250×250 px. Bone marrow aspirate smear: 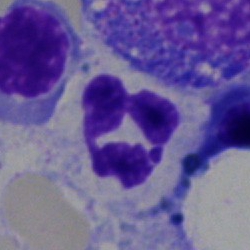

Cell — neutrophil (segmented).